250×250 · bone marrow smear:
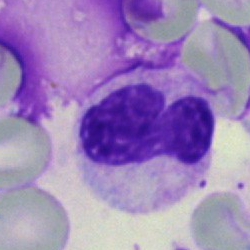

{"cell_type": "stab cell"}